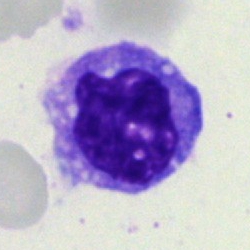 Q: What cell is this?
A: It is a monocyte.